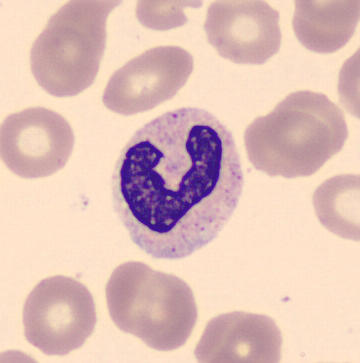Stab cell. Imaged on a CellaVision DM96 analyser · peripheral blood smear · single-cell crop.